Bone marrow smear: 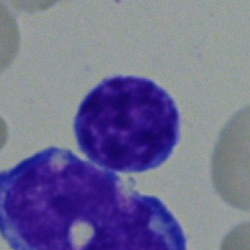 Cell at the center identified as a lymphocyte.